40× oil immersion; May-Grünwald-Giemsa/Pappenheim stain; bone marrow aspirate smear.
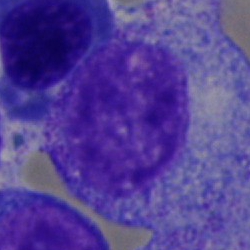 Impression — progranulocyte.